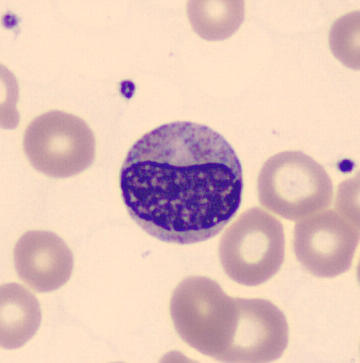

Q: Identify the cell.
A: It is a metamyelocyte.

Peripheral blood film.